Bone marrow smear. 250 by 250 pixels. May-Grünwald-Giemsa/Pappenheim stain: 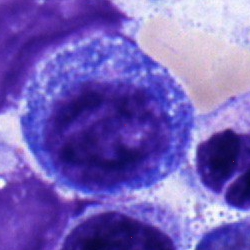

This is a progranulocyte.